Romanowsky-type stain. Peripheral blood film — 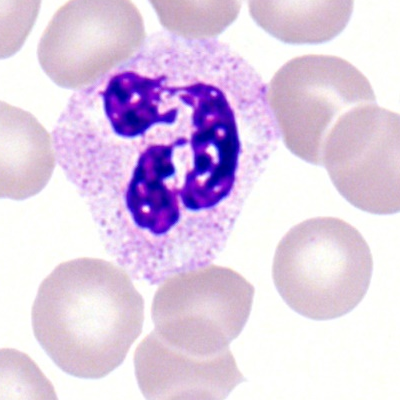
Q: What type of cell is this?
A: Segmented neutrophil.